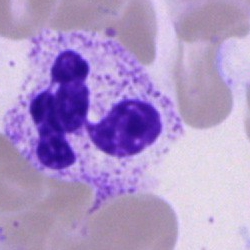

Specimen: bone marrow aspirate smear.
Morphological class: segmented neutrophil.
Lineage: myeloid.